Bone marrow smear — 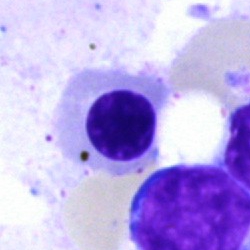 Cell: nucleated red blood cell.